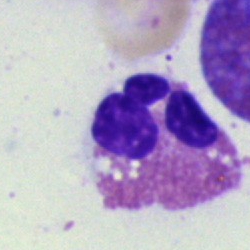 Classification — eosinophilic granulocyte.